Bone marrow smear — 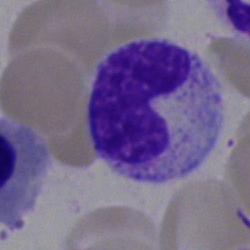Cell at the center identified as a band-form neutrophil.